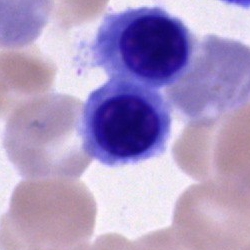Specimen: bone marrow smear.
Classification: nucleated red cell.
Lineage: erythroid.